Image size 250×250; 40× objective, oil immersion; bone marrow smear.
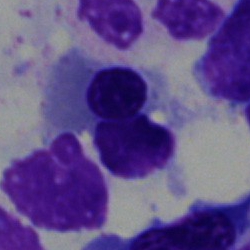

Morphology → nucleated red blood cell.